Bone marrow aspirate smear: 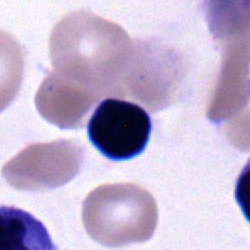

Cell at the center identified as a lymphocyte.